Bone marrow smear: 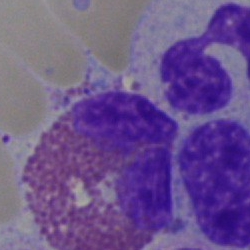 Morphological class: eosinophil.